Bone marrow smear: 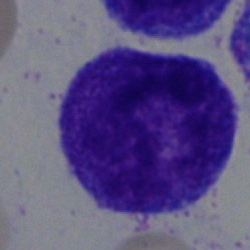
Cell: promyelocyte.